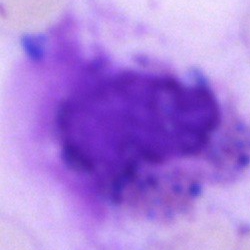

Q: What is shown here?
A: Artifact.